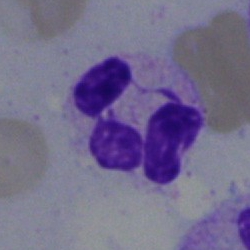The cell shown is a segmented neutrophil.